Bone marrow smear · 40× oil immersion
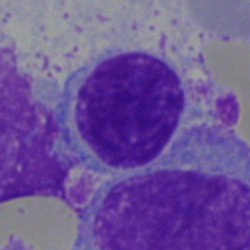 Morphology consistent with a lymphocyte.